Bone marrow aspirate smear. May-Grünwald-Giemsa stain. 250 by 250 pixels:
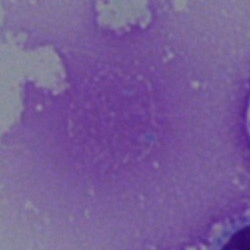The cell shown is an artifact.